250×250 px · bone marrow aspirate smear:
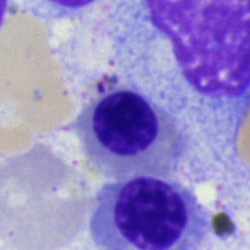

Q: What is shown here?
A: It is a nucleated red blood cell.